Bone marrow smear. 40× objective, oil immersion — 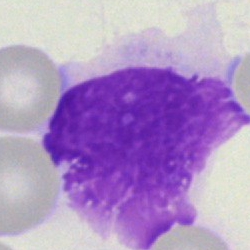 Q: What is shown here?
A: An artifact.